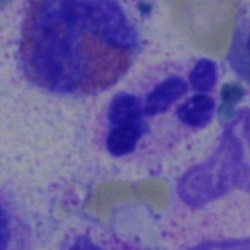

Cell: segmented neutrophil.